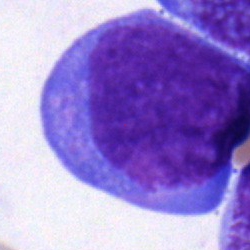
Showing a blast.